250 by 250 pixels · bone marrow aspirate smear · cropped around one cell — 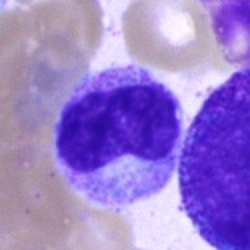 Cell at the center identified as a metamyelocyte.